Bone marrow smear; brightfield, 40× oil-immersion objective
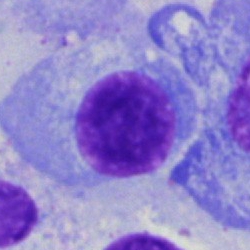Plasmacyte.